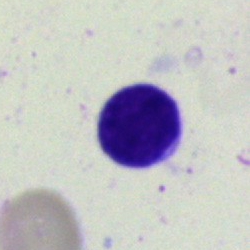Bone marrow aspirate smear, cell at the center — lymphocyte.